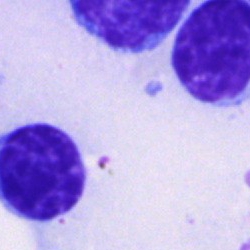
Cell = lymphocyte.